Brightfield microscopy, 40× oil immersion; bone marrow smear.
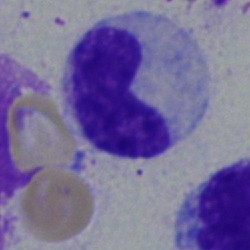 A band neutrophil.